Bone marrow aspirate smear; May-Grünwald-Giemsa stain: 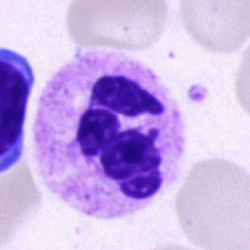
Cell type — polymorphonuclear neutrophil.